Romanowsky-type stain. Peripheral blood smear.
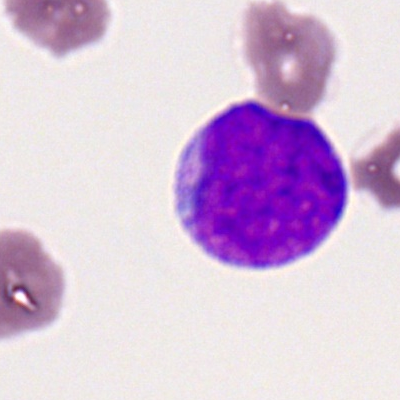Q: Identify the cell.
A: Myeloblast.